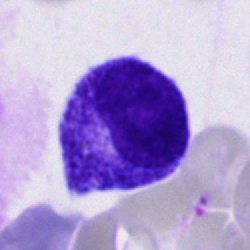
Classification = myelocyte.